May-Grünwald-Giemsa stain. Bone marrow smear. 40× objective, oil immersion: 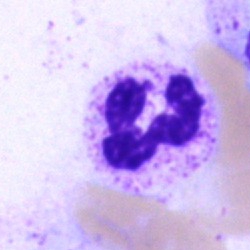 Showing a neutrophil (segmented).